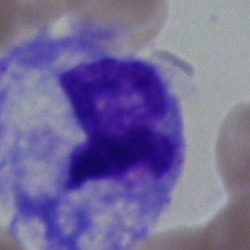 Classification: artefact.